250 by 250 pixels; bone marrow aspirate smear:
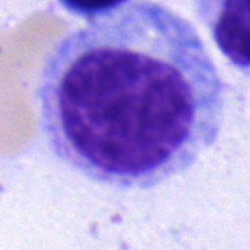

This is a myelocyte.